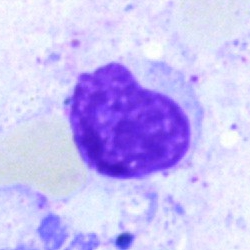 This is an artefact.